Bone marrow aspirate smear · 250×250 px: 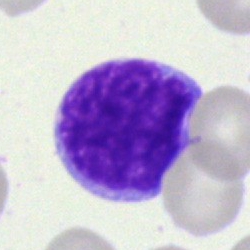

Specimen: bone marrow aspirate smear.
Morphological class: blast.